Bone marrow aspirate smear.
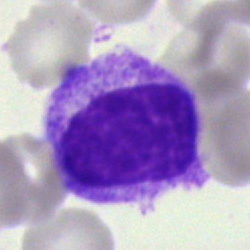

Q: Which cell type is shown here?
A: It is a myelocyte.